Bone marrow aspirate smear — 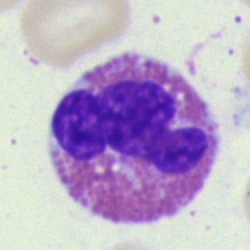

Q: What cell is this?
A: This is an eosinophilic granulocyte.